Bone marrow smear.
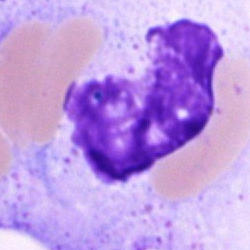Specimen: bone marrow smear.
Morphological class: artifact.